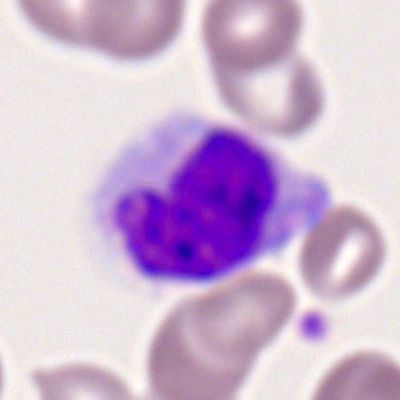

Q: What type of cell is this?
A: This is a monocyte.